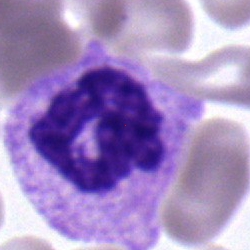This is a polymorphonuclear neutrophil.